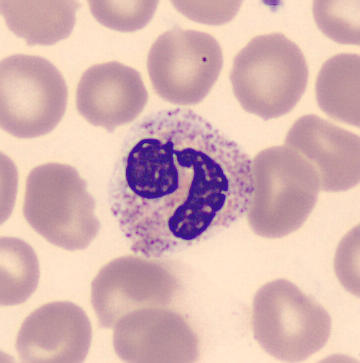

Morphological class = segmented neutrophil. Peripheral blood smear.